40× oil immersion. Bone marrow smear — 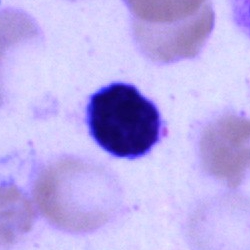

The cell shown is a lymphocyte.